Bone marrow smear; cropped around one cell — 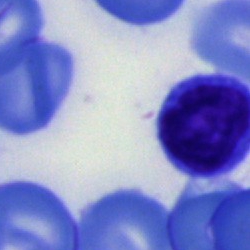Showing a lymphocyte.